Bone marrow aspirate smear: 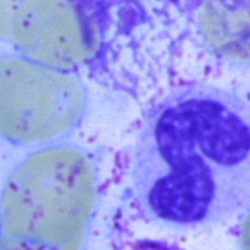Morphology consistent with a neutrophil (segmented).